Single-cell crop · bone marrow aspirate smear — 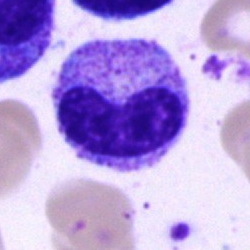 The classification is metamyelocyte.